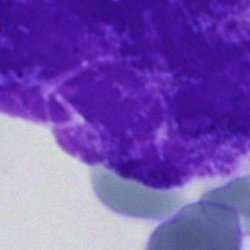

An artifact on a bone marrow smear.